Single-cell crop; bone marrow smear — 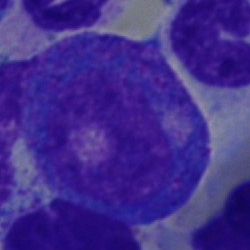Promyelocyte.